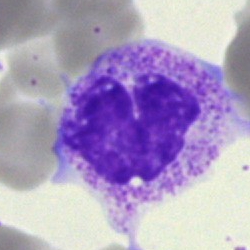

Q: What is shown here?
A: It is a band neutrophil.